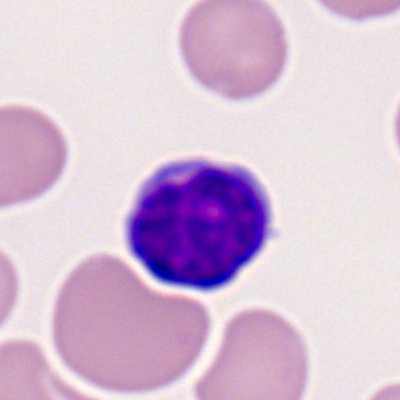

Impression — lymphocyte.